Bone marrow aspirate smear
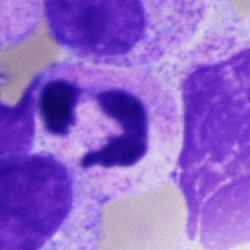

Q: Which cell type is shown here?
A: It is a polymorphonuclear neutrophil.